Bone marrow smear: 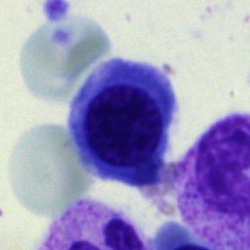
Specimen: bone marrow smear.
Classification: normoblast.
Lineage: erythroid.